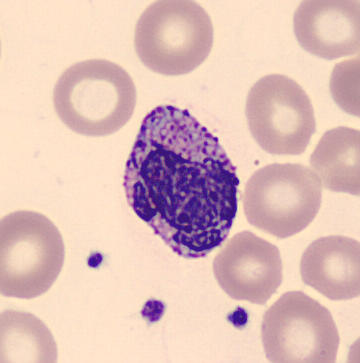This is a basophilic granulocyte.